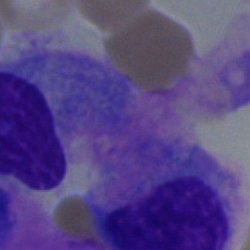
Bone marrow aspirate smear, cell at the center — plasmacyte.